Bone marrow aspirate smear · 250 by 250 pixels · cell of interest centered in the field:
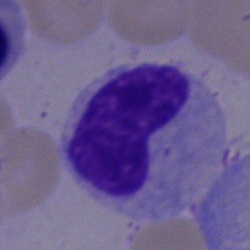
Cell type — band-form neutrophil.